Bone marrow aspirate smear — 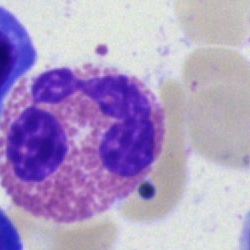Q: Identify the cell.
A: It is an eosinophil.